Bone marrow aspirate smear — 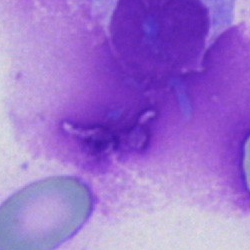

Showing an artifact.